250×250. Bone marrow aspirate smear:
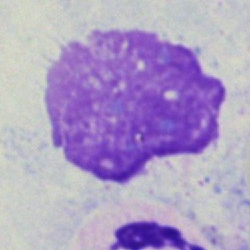
Impression — artefact.